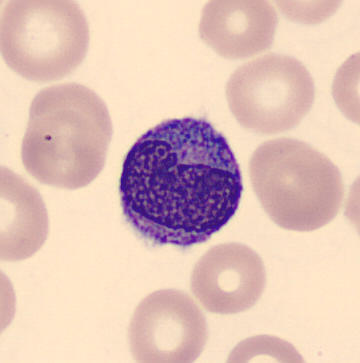
Peripheral blood film.

Cell at the center identified as a monocyte.